250×250 px; bone marrow aspirate smear; field centered on one cell
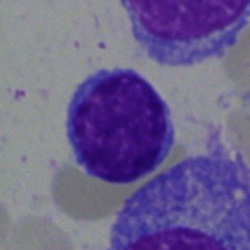
The cell shown is a lymphocyte.